Bone marrow smear
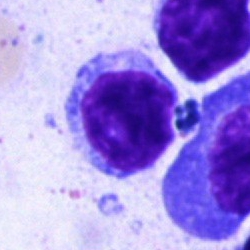
The classification is lymphocyte.